Bone marrow smear — 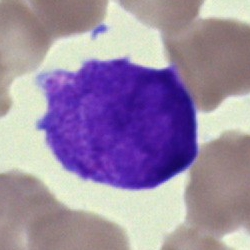

Impression → blast cell.